Peripheral blood film · cropped around one cell · Romanowsky-stained: 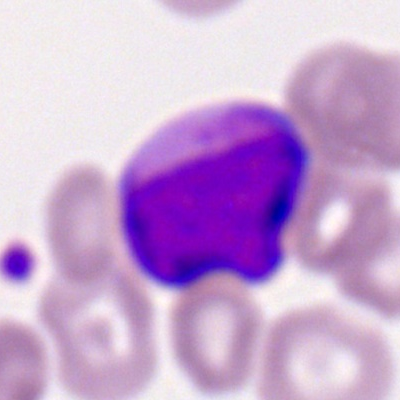The cell type is myeloblast.